Cell of interest centered in the field · May-Grünwald-Giemsa stain · bone marrow smear: 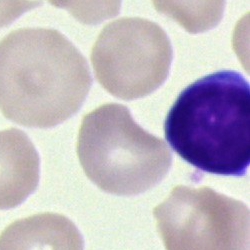
Showing an unidentifiable cell.